Bone marrow aspirate smear:
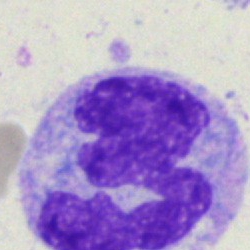Specimen: bone marrow aspirate smear.
Cell type: monocyte.